40× oil immersion. Bone marrow smear. 250×250.
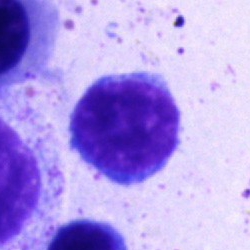Morphological class = lymphocyte.